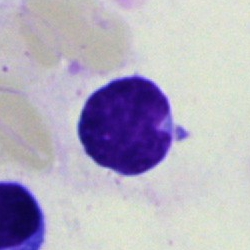A lymphocyte.